Bone marrow smear. May-Grünwald-Giemsa stain — 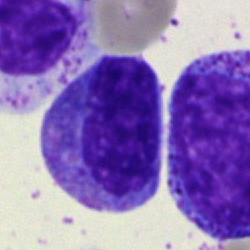

The cell is myelocyte.